MGG-stained; bone marrow smear; brightfield, 40× oil-immersion objective — 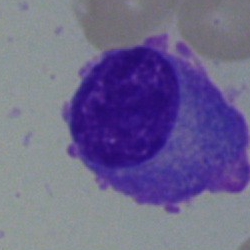Impression → plasmacyte.